Bone marrow smear. Field centered on one cell — 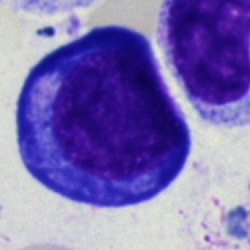 This is a pronormoblast.